Bone marrow smear:
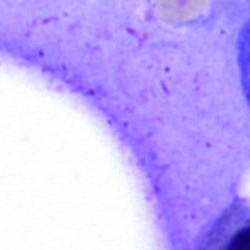 Cell — artifact.